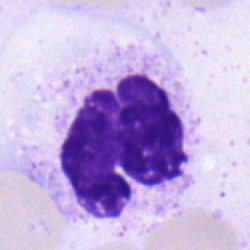
Cell type — segmented neutrophil.